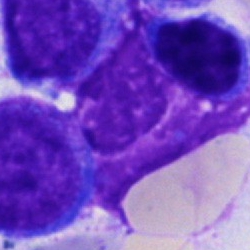

Classification = artifact.